Bone marrow aspirate smear:
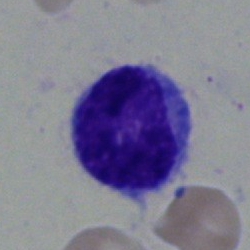

Cell type: lymphocyte.